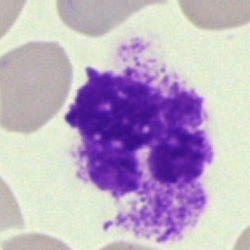
An artifact on a bone marrow smear.